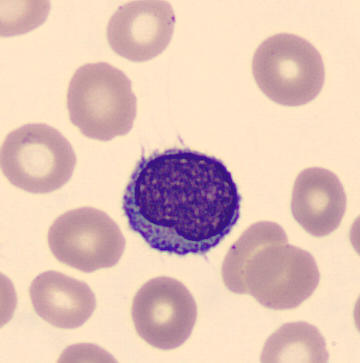Classification = lymphocyte.